Cropped around one cell · bone marrow aspirate smear
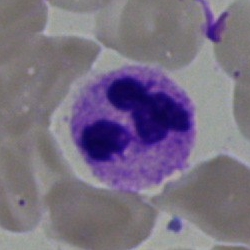 The classification is neutrophil (segmented).